Pappenheim-stained. 250×250 px. Bone marrow aspirate smear.
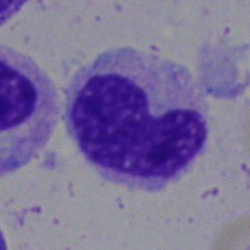
Specimen: bone marrow smear.
Morphological class: stab cell.